40× objective, oil immersion; bone marrow aspirate smear.
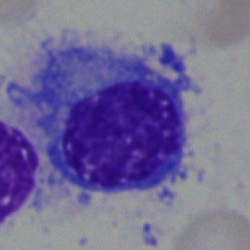 Q: What cell is this?
A: It is a plasma cell.